Peripheral blood film. 400×400 — 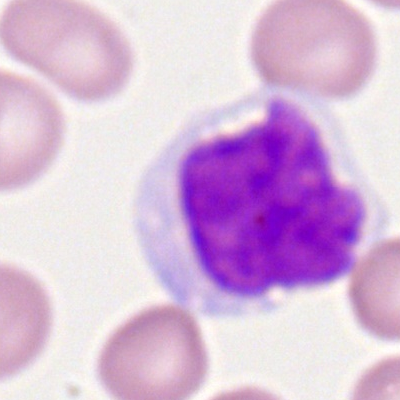Specimen: peripheral blood smear.
Cell: monocyte.